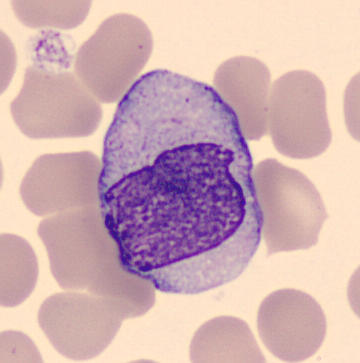
The cell is monocyte.